Cell of interest centered in the field · May-Grünwald-Giemsa/Pappenheim stain · bone marrow aspirate smear:
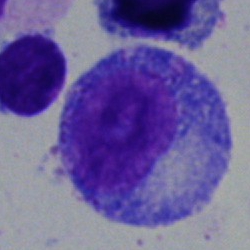

Q: What cell is this?
A: A myelocyte.